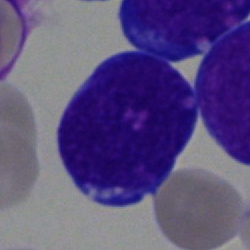Blast cell.